Bone marrow smear
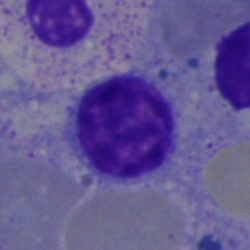A lymphocyte.